40× oil immersion · bone marrow smear · May-Grünwald-Giemsa/Pappenheim stain
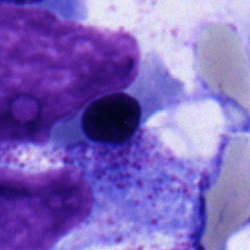Specimen: bone marrow aspirate smear.
Cell: normoblast.
Lineage: erythroid.